Bone marrow smear · brightfield microscopy, 40× oil immersion: 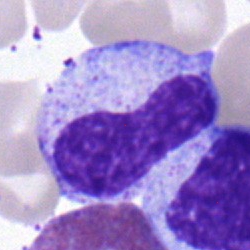
Q: What is the morphological classification of this cell?
A: A band-form neutrophil.